40× oil immersion. Bone marrow smear:
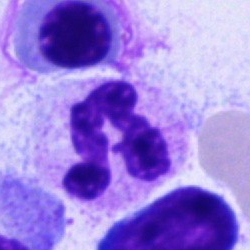Classification — lymphocyte.